Field centered on one cell; bone marrow aspirate smear:
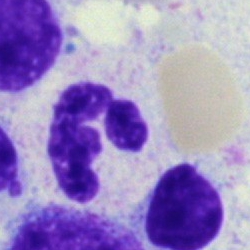

Showing a neutrophil (segmented).